Bone marrow smear · cropped around one cell · brightfield, 40× oil-immersion objective:
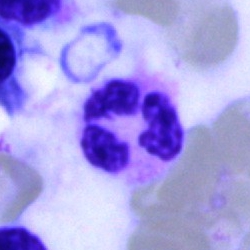

Morphological class — neutrophil (segmented).